Peripheral blood smear. 400×400 px: 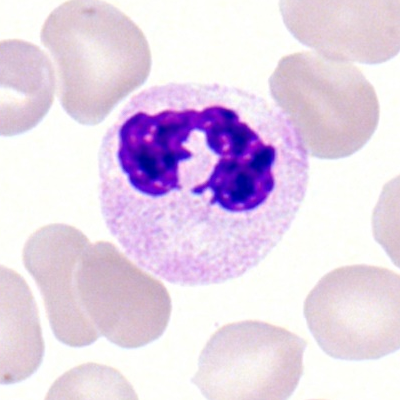 The cell shown is a neutrophil (segmented).